Bone marrow aspirate smear: 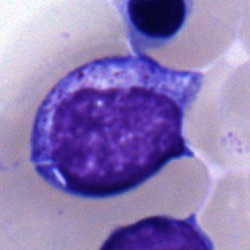

Morphology — myelocyte.